Bone marrow aspirate smear:
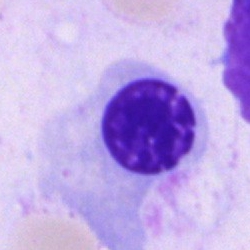 Classification — normoblast.